Single-cell crop; bone marrow aspirate smear:
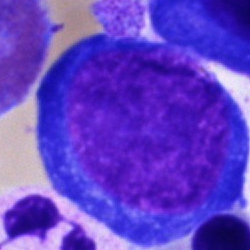
Cell type: pronormoblast.